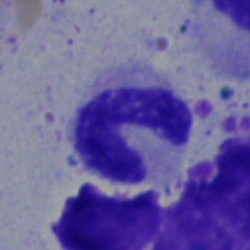 Specimen: bone marrow smear.
Cell type: band neutrophil.